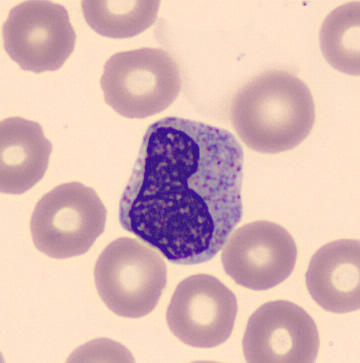

Peripheral blood film.

A metamyelocyte.